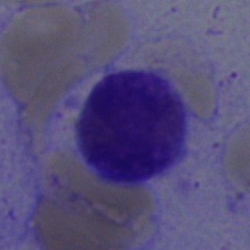 Q: What is the morphological classification of this cell?
A: It is a lymphocyte.